Bone marrow smear.
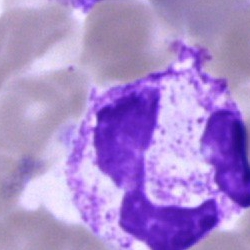
Morphology consistent with a polymorphonuclear neutrophil.